Peripheral blood smear
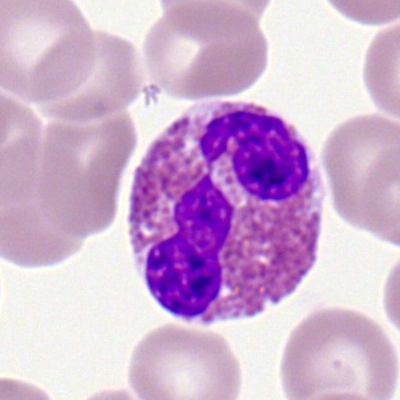Impression — eosinophilic granulocyte.